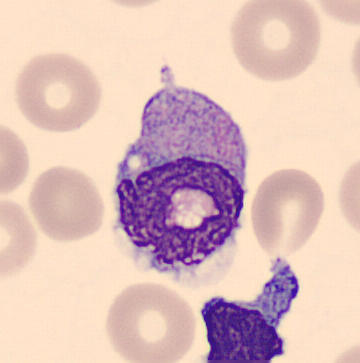

Cell at the center identified as a monocyte.

Image: Image size 360×363; peripheral blood film; single-cell crop.